Bone marrow aspirate smear — 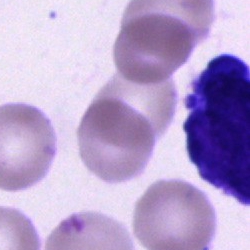

Morphology consistent with an unidentifiable cell.